Bone marrow smear · MGG-stained:
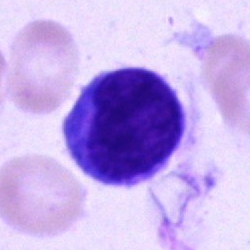

Impression — lymphocyte.